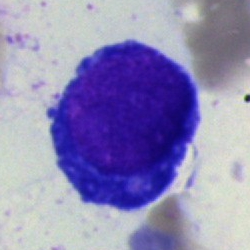
Specimen: bone marrow aspirate smear.
Morphological class: proerythroblast.